Bone marrow aspirate smear.
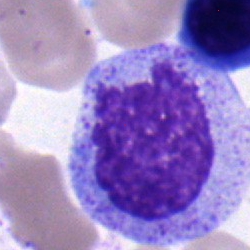Impression → promyelocyte.